250×250. Bone marrow aspirate smear. Cropped around one cell
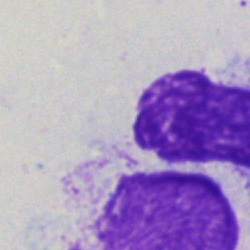Q: What is shown here?
A: An artefact.